Bone marrow smear
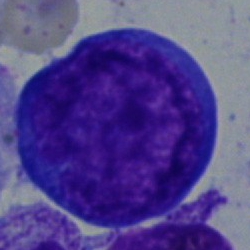Specimen: bone marrow aspirate smear.
Cell: blast.